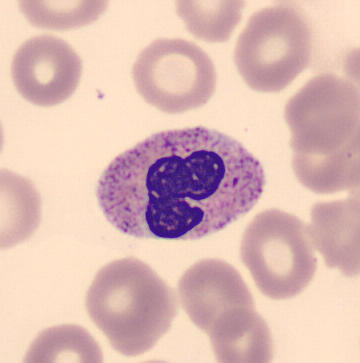Image: Peripheral blood film.

Q: What is shown here?
A: A stab cell.